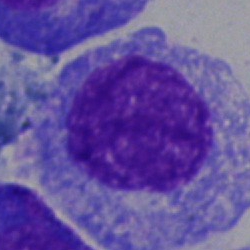The cell is promyelocyte.